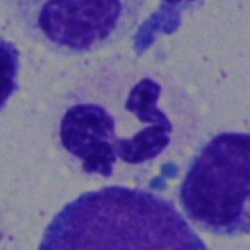

Classification: polymorphonuclear neutrophil.